May-Grünwald-Giemsa/Pappenheim stain. Bone marrow aspirate smear. 250×250 px
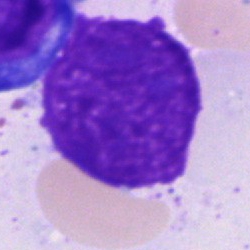

Specimen: bone marrow aspirate smear.
Cell: artefact.